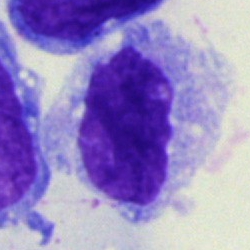Specimen: bone marrow aspirate smear.
Cell type: monocyte.
Lineage: myeloid.